Bone marrow smear.
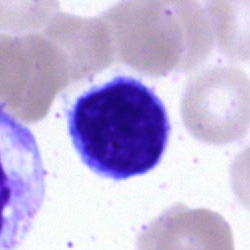

Specimen: bone marrow aspirate smear.
Classification: lymphocyte.
Lineage: lymphoid.